Field centered on one cell · bone marrow aspirate smear · 40× objective, oil immersion — 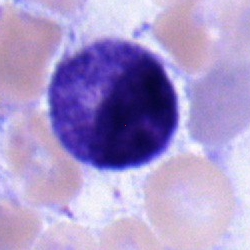 Morphology — myelocyte.